250 by 250 pixels. Bone marrow smear. May-Grünwald-Giemsa/Pappenheim stain.
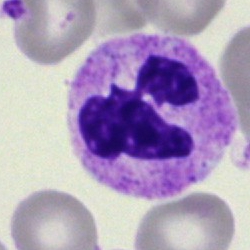

Q: What cell is this?
A: A neutrophil (segmented).